Bone marrow smear. May-Grünwald-Giemsa stain. 40× objective, oil immersion:
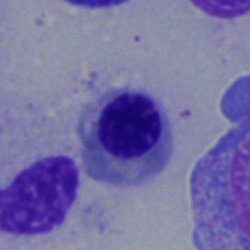Specimen: bone marrow aspirate smear.
Cell type: nucleated red blood cell.
Lineage: erythroid.